Cell of interest centered in the field. Bone marrow aspirate smear:
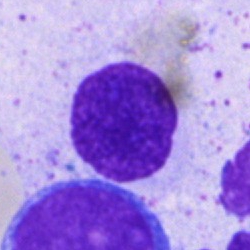 Q: What is shown here?
A: This is an artifact.